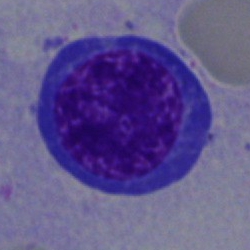Q: What is shown here?
A: It is a nucleated red blood cell.